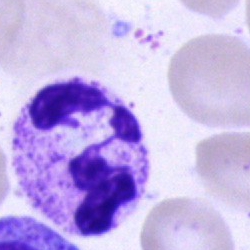
Q: Identify the cell.
A: Polymorphonuclear neutrophil.